Bone marrow smear · May-Grünwald-Giemsa/Pappenheim stain · cropped around one cell: 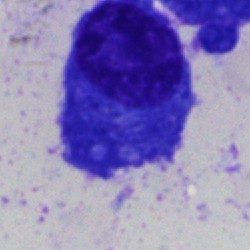
Cell: plasma cell.